250×250. Bone marrow aspirate smear. Cell of interest centered in the field:
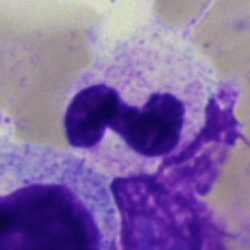Specimen: bone marrow smear.
Cell type: stab cell.